Brightfield, 40× oil-immersion objective. Bone marrow smear
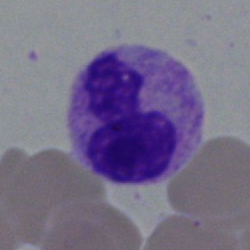

Classification — segmented neutrophil.